Bone marrow smear:
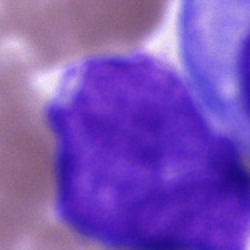
Q: What cell is this?
A: An unidentifiable cell.